400 by 400 pixels. Peripheral blood smear.
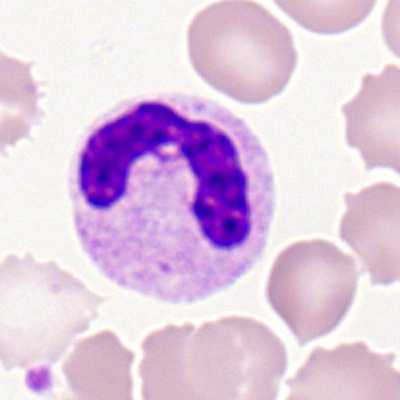
Morphology consistent with a neutrophil (segmented).